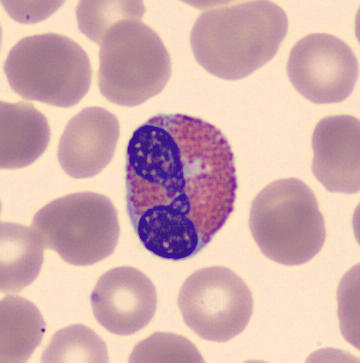 The cell is eosinophilic granulocyte.

Peripheral blood film; CellaVision DM96.